Bone marrow smear · brightfield, 40× oil-immersion objective · 250 by 250 pixels.
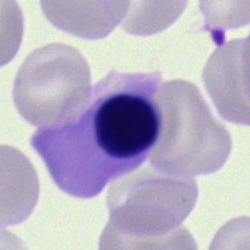 Q: Which cell type is shown here?
A: A nucleated red blood cell.